Bone marrow aspirate smear — 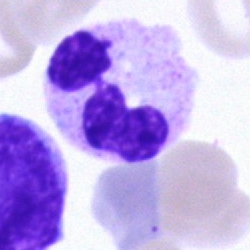 Q: What type of cell is this?
A: It is a polymorphonuclear neutrophil.